Bone marrow smear — 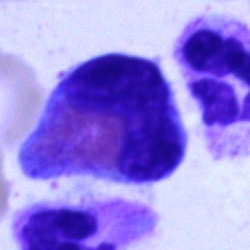Morphological class = eosinophil.